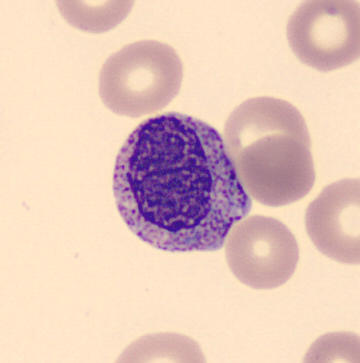

Imaged on a CellaVision DM96 analyser · peripheral blood smear.

This is a myelocyte.